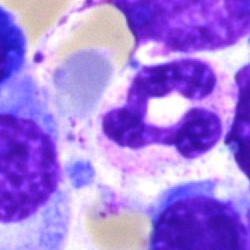

A segmented neutrophil on a bone marrow smear.